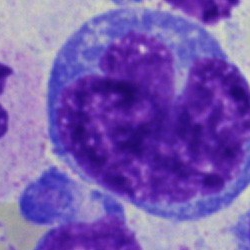
Specimen: bone marrow smear.
Cell: blast.